Peripheral blood smear
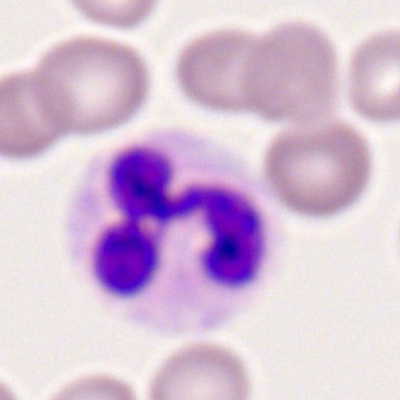 The classification is polymorphonuclear neutrophil.